Bone marrow aspirate smear.
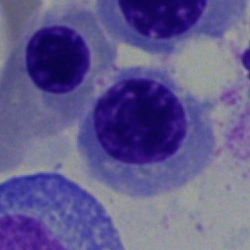Specimen: bone marrow smear.
Classification: erythroblast.